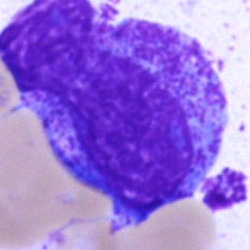Q: Which cell type is shown here?
A: A progranulocyte.